Bone marrow aspirate smear.
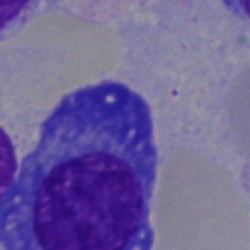
Cell at the center identified as a plasmacyte.